Bone marrow aspirate smear · 250×250 — 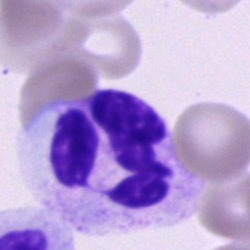
Q: Which cell type is shown here?
A: It is a neutrophil (segmented).